Peripheral blood smear. Cell of interest centered in the field
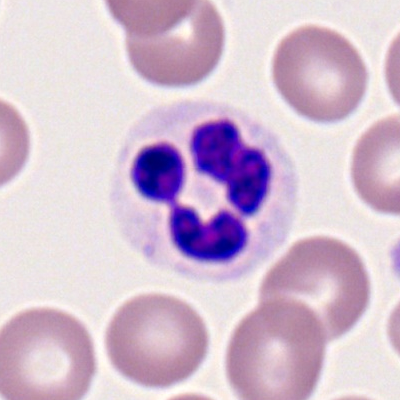

Specimen: peripheral blood film.
Morphological class: polymorphonuclear neutrophil.